Brightfield microscopy, 40× oil immersion. 250×250. Bone marrow aspirate smear:
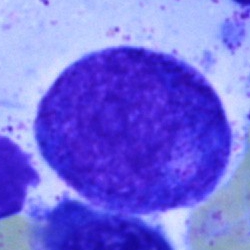

Q: What is the morphological classification of this cell?
A: A promyelocyte.